Brightfield microscopy, 40× oil immersion; bone marrow smear; cell of interest centered in the field
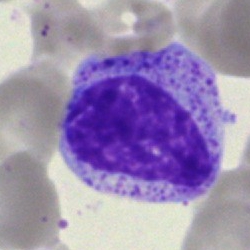Cell — myelocyte.